Bone marrow smear.
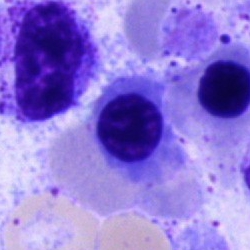Morphological class: normoblast.